Cell of interest centered in the field · Pappenheim-stained · bone marrow aspirate smear.
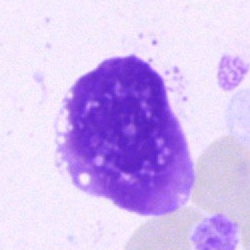

Classification: artifact.